40× objective, oil immersion. Bone marrow smear — 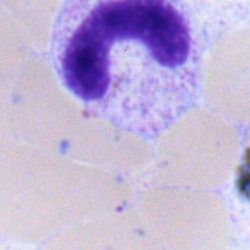A band neutrophil.